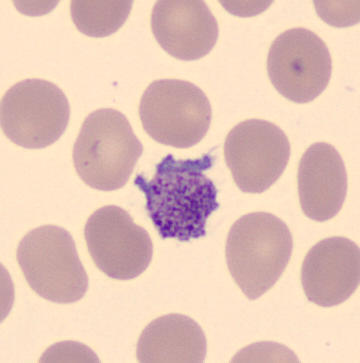 {"cell_type": "platelet (thrombocyte)"}